Bone marrow smear; May-Grünwald-Giemsa/Pappenheim stain: 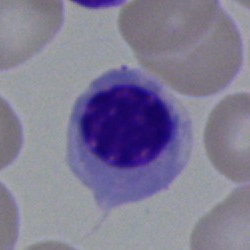
Morphological class — nucleated red blood cell.